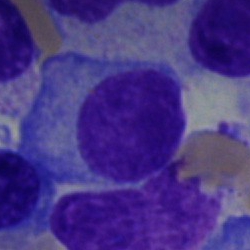

Plasma cell.